Bone marrow smear; Pappenheim-stained.
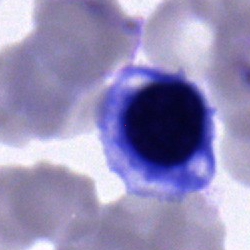

Erythroblast.